Bone marrow smear:
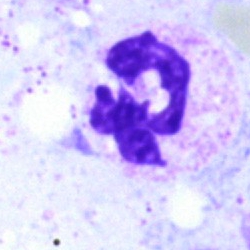This is a polymorphonuclear neutrophil.